Bone marrow smear.
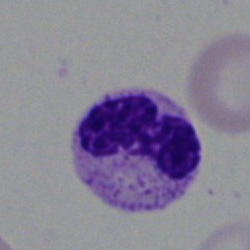
Specimen: bone marrow aspirate smear.
Cell type: neutrophil (segmented).